Peripheral blood smear.
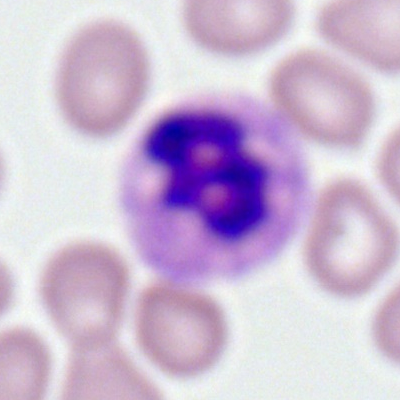

Cell type — segmented neutrophil.